250×250. Bone marrow smear — 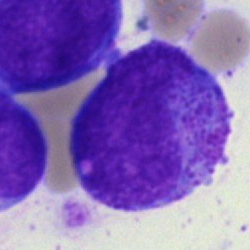
A promyelocyte.